Cropped around one cell. May-Grünwald-Giemsa/Pappenheim stain. Bone marrow aspirate smear: 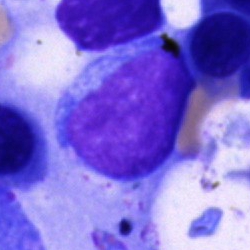
Specimen: bone marrow aspirate smear.
Cell type: blast cell.